Bone marrow aspirate smear · 40× objective, oil immersion.
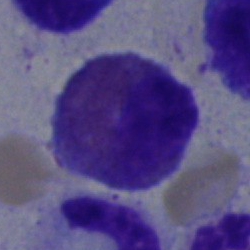 Impression → eosinophil.